Bone marrow smear · cell of interest centered in the field — 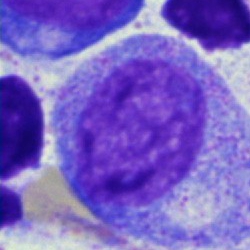

The classification is promyelocyte.